Cropped around one cell · bone marrow aspirate smear.
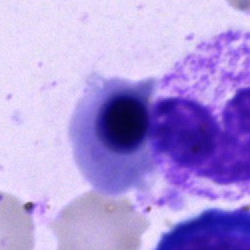 Cell type — nucleated red blood cell.